Bone marrow aspirate smear; 250×250; Pappenheim-stained — 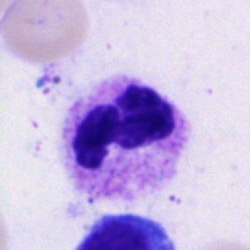 Morphology consistent with a polymorphonuclear neutrophil.